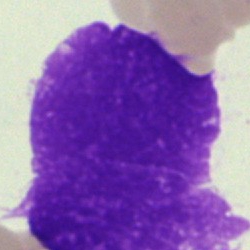 The cell shown is an artefact.